Bone marrow smear.
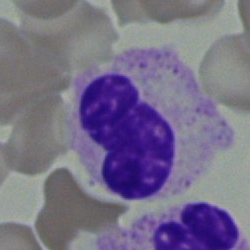Cell type: band neutrophil.